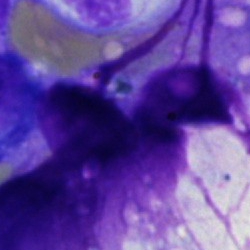Bone marrow aspirate smear, cell at the center — artefact.